Bone marrow aspirate smear · brightfield, 40× oil-immersion objective — 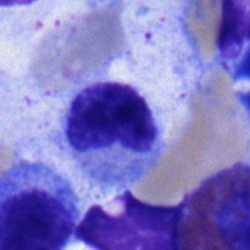
Morphology — monocyte.